Bone marrow aspirate smear: 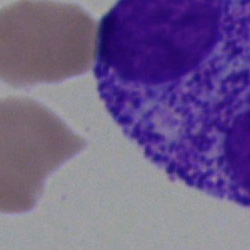

Showing an artifact.